Field centered on one cell · May-Grünwald-Giemsa stain · bone marrow aspirate smear — 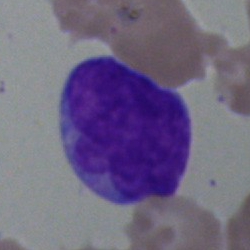

Blast.